Bone marrow smear: 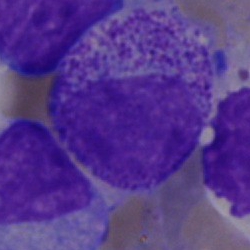 The cell shown is a myelocyte.